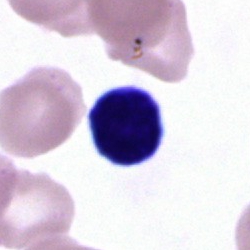

Q: What cell is this?
A: A lymphocyte.